Bone marrow aspirate smear — 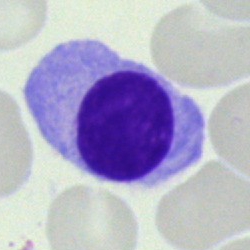Specimen: bone marrow aspirate smear.
Cell: lymphocyte.
Lineage: lymphoid.